250×250 px. 40× oil immersion. Bone marrow aspirate smear.
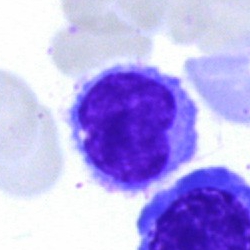

Cell type — lymphocyte.